Bone marrow smear
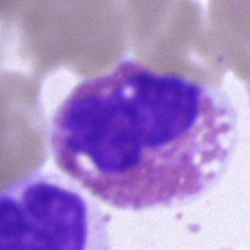

Specimen: bone marrow smear.
Classification: eosinophil.